Cropped around one cell; bone marrow aspirate smear
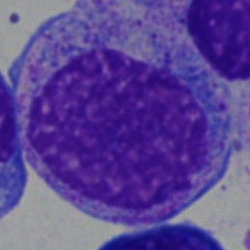This is a promyelocyte.